Peripheral blood smear; field centered on one cell; image size 400×400
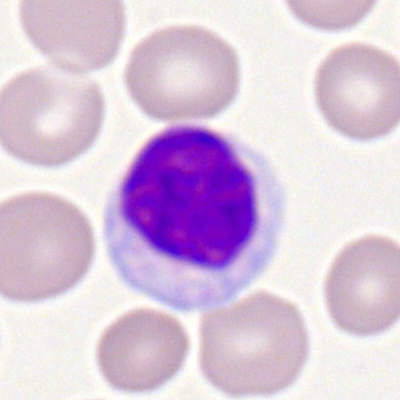

Showing a typical lymphocyte.